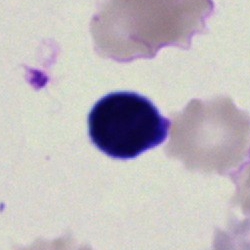 Cell — artefact.